Bone marrow smear:
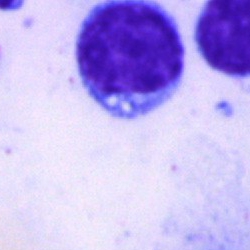
The cell shown is a lymphocyte.